Peripheral blood film: 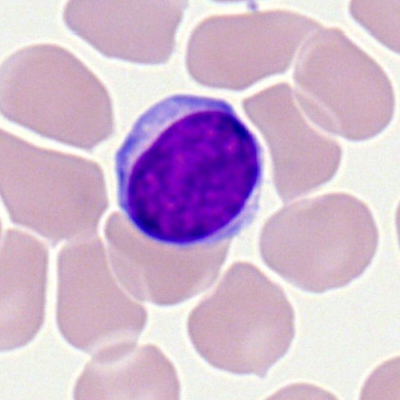

Q: Identify the cell.
A: Typical lymphocyte.